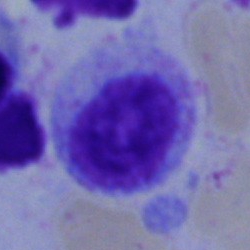

Bone marrow smear showing a myelocyte.